Bone marrow aspirate smear.
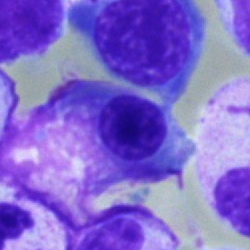

Cell type = nucleated red blood cell.